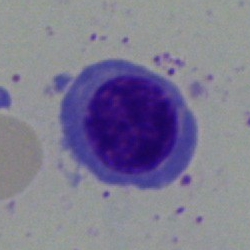 Q: Identify the cell.
A: This is a normoblast.